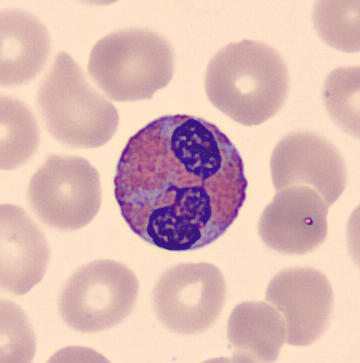Preparation: Peripheral blood smear.

Q: What type of cell is this?
A: Eosinophilic granulocyte.